Romanowsky-type stain. Peripheral blood film. Cropped around one cell
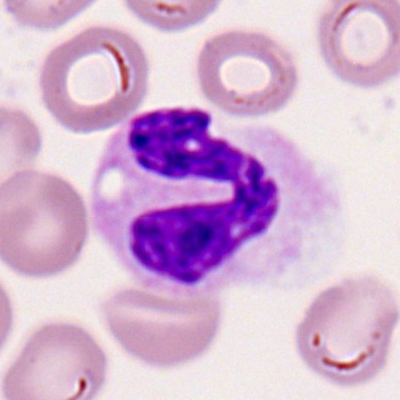

Cell type — polymorphonuclear neutrophil.